Bone marrow aspirate smear
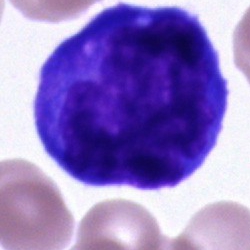

Showing a blast.